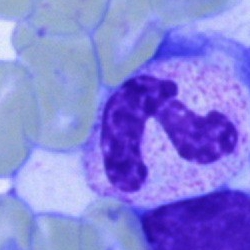
Specimen: bone marrow smear.
Cell: segmented neutrophil.
Lineage: myeloid.